Cropped around one cell; bone marrow aspirate smear; 250×250 px: 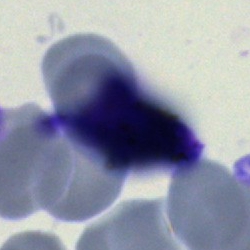

Classification: artifact.